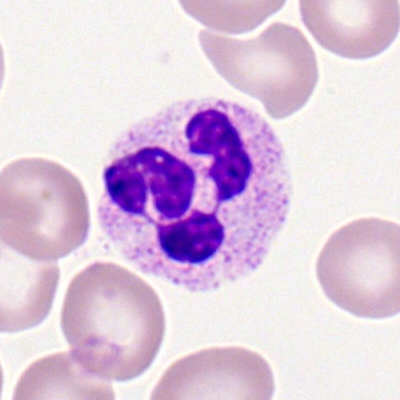

Cell — neutrophil (segmented).